Bone marrow aspirate smear.
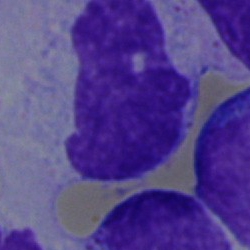

{"cell_type": "artefact"}